250 by 250 pixels. Bone marrow smear:
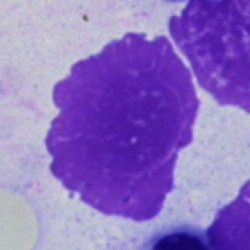
Cell at the center identified as an artifact.